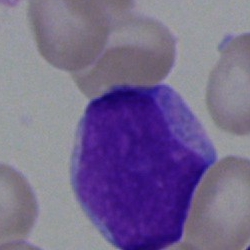
Morphology consistent with a blast.